Peripheral blood film: 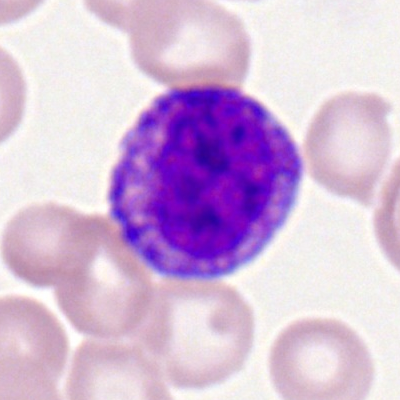
Showing a myelocyte.